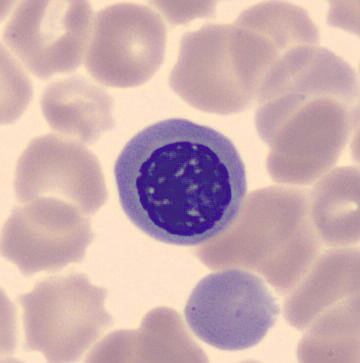

Cell type: nucleated red blood cell.